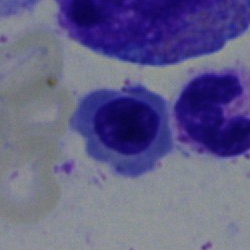 Bone marrow smear showing a normoblast.